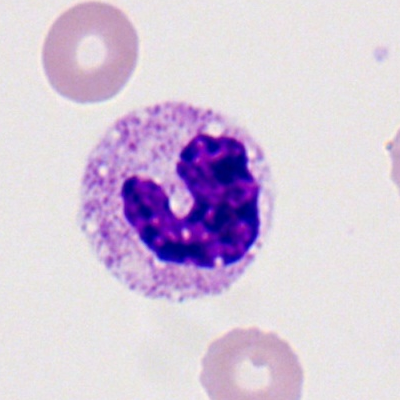 Specimen: peripheral blood smear.
Classification: band-form neutrophil.
Lineage: myeloid.